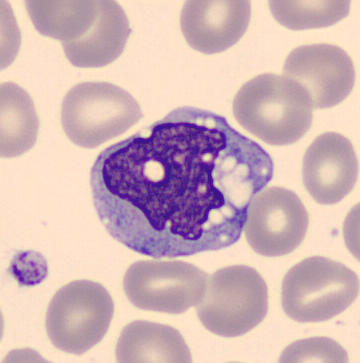Peripheral blood smear · MGG stain. Q: What is the morphological classification of this cell?
A: It is a monocyte.